Bone marrow aspirate smear: 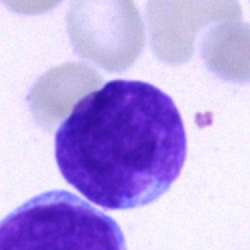

Blast.